Bone marrow aspirate smear
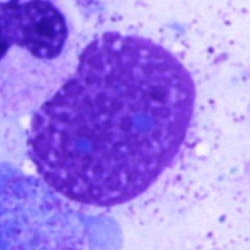 Q: What is shown here?
A: This is an artefact.